Bone marrow aspirate smear · brightfield, 40× oil-immersion objective.
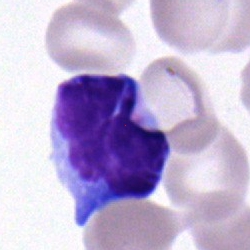Cell type: lymphocyte.